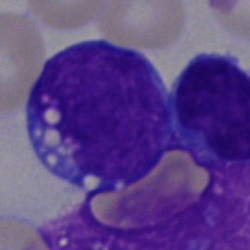The morphological class is blast cell.